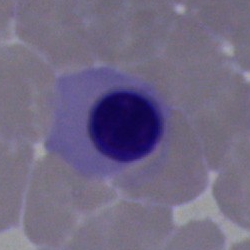

Q: What type of cell is this?
A: A nucleated red blood cell.